250×250 px; cell of interest centered in the field; bone marrow smear.
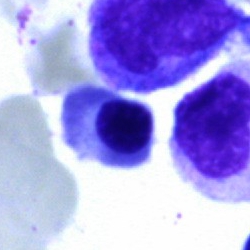 Showing a normoblast.